Bone marrow aspirate smear · 40× objective, oil immersion.
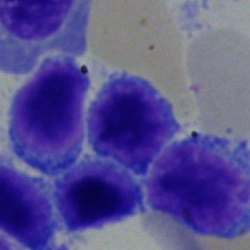
Specimen: bone marrow smear.
Morphological class: lymphocyte.
Lineage: lymphoid.